Single-cell crop; peripheral blood film.
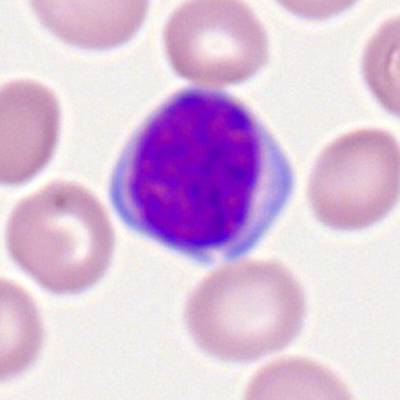 {"cell_type": "typical lymphocyte", "lineage": "lymphoid"}